Bone marrow aspirate smear: 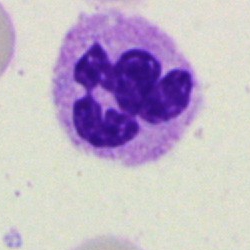
Morphology → polymorphonuclear neutrophil.